May-Grünwald-Giemsa stain; bone marrow aspirate smear
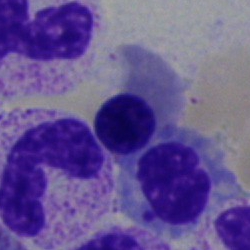
Impression → nucleated red cell.